250 by 250 pixels · bone marrow aspirate smear — 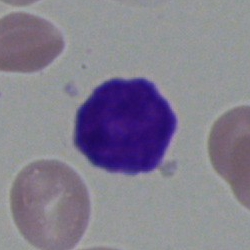
Cell type: lymphocyte.